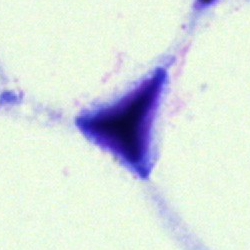

The classification is artifact.